Bone marrow smear:
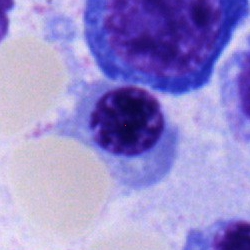Specimen: bone marrow smear.
Morphological class: erythroblast.